Brightfield, 40× oil-immersion objective. Bone marrow aspirate smear: 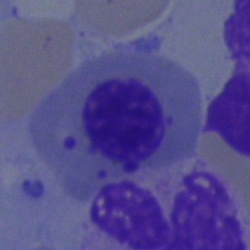
A nucleated red cell.